Pappenheim-stained. Bone marrow smear. Image size 250×250:
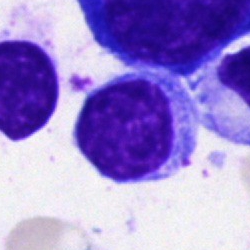 Morphology consistent with a lymphocyte.